Bone marrow aspirate smear. 250×250:
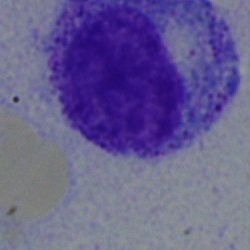Myelocyte.